Bone marrow smear · brightfield, 40× oil-immersion objective: 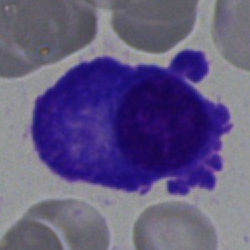

The cell shown is a plasmacyte.